Bone marrow aspirate smear. Cropped around one cell.
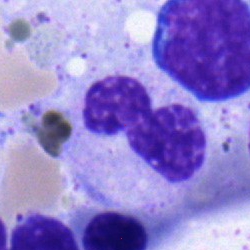

The cell shown is a band neutrophil.